Bone marrow aspirate smear — 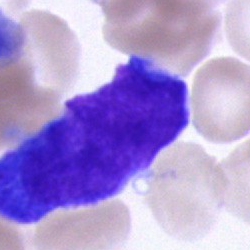

Q: Which cell type is shown here?
A: An unidentifiable cell.